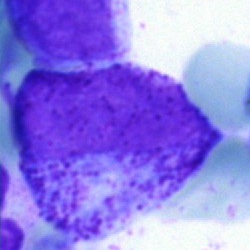Bone marrow smear showing a promyelocyte.